Bone marrow aspirate smear · 250 by 250 pixels: 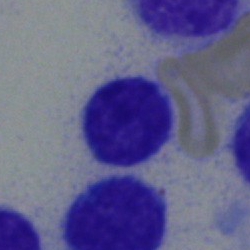

Specimen: bone marrow smear.
Cell: lymphocyte.